Bone marrow smear: 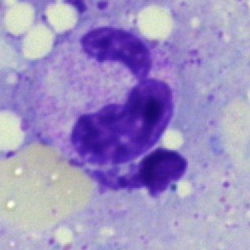

This is a segmented neutrophil.